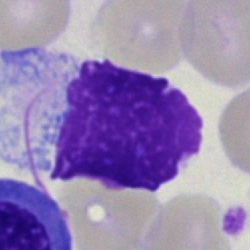

Q: What is shown here?
A: An artifact.